Bone marrow aspirate smear: 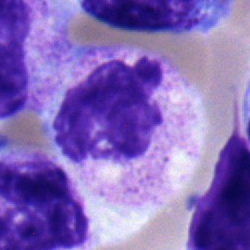 Q: What is the morphological classification of this cell?
A: This is a neutrophil (segmented).